Bone marrow aspirate smear.
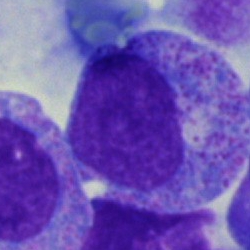

Showing a progranulocyte.